Bone marrow smear: 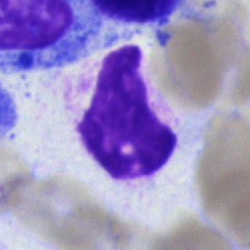 Cell at the center identified as an artefact.